Bone marrow aspirate smear.
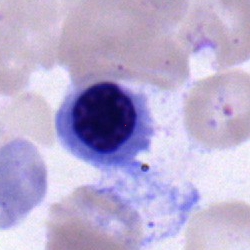The cell is nucleated red cell.